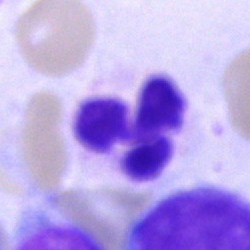
Morphology consistent with a neutrophil (segmented).